Bone marrow smear — 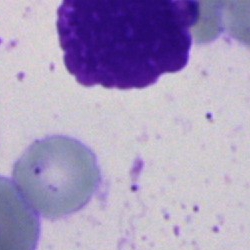
Q: What is shown here?
A: An artifact.